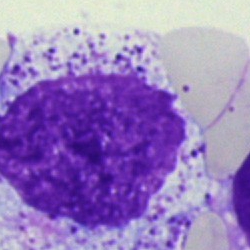

Impression → artefact.